Bone marrow aspirate smear: 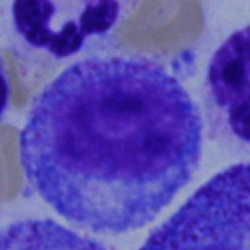
Q: What is shown here?
A: Promyelocyte.